Bone marrow aspirate smear: 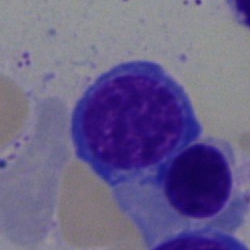

Specimen: bone marrow aspirate smear.
Cell type: nucleated red blood cell.
Lineage: erythroid.